May-Grünwald-Giemsa stain · bone marrow smear — 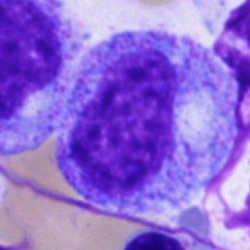

Q: What cell is this?
A: This is a progranulocyte.